Peripheral blood smear:
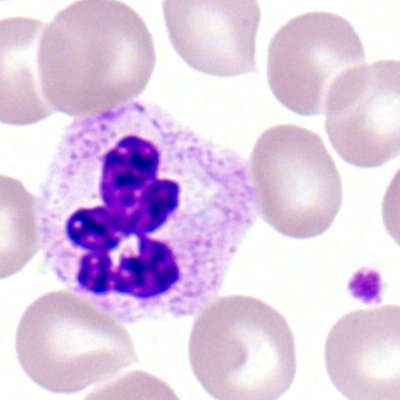This is a segmented neutrophil.